Bone marrow aspirate smear · brightfield, 40× oil-immersion objective: 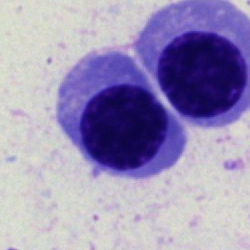Impression — erythroblast.